Bone marrow smear; 250×250 px
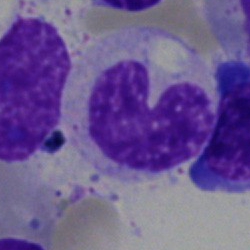
Morphology consistent with a neutrophil (band).